Bone marrow aspirate smear
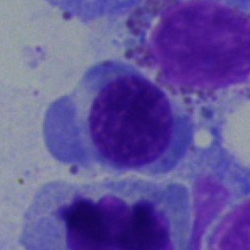Showing a nucleated red blood cell.